Peripheral blood smear.
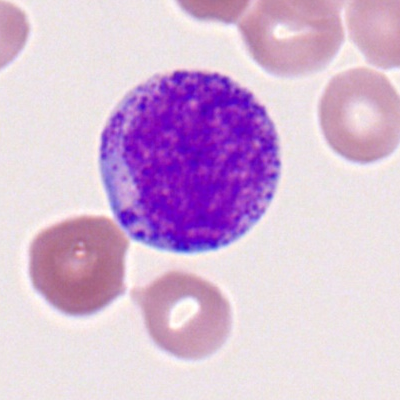

Cell at the center identified as a promyelocyte.